Bone marrow aspirate smear; Pappenheim-stained
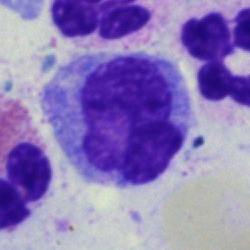 This is a monocyte.